Bone marrow smear.
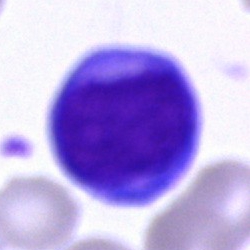Cell type — blast.